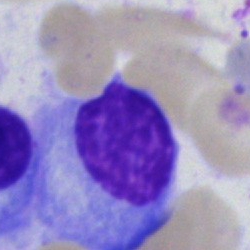
Morphological class — plasma cell.